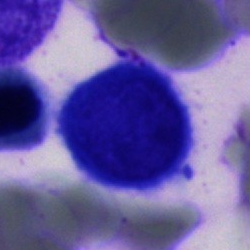

Q: What is the morphological classification of this cell?
A: It is a blast cell.